Bone marrow smear:
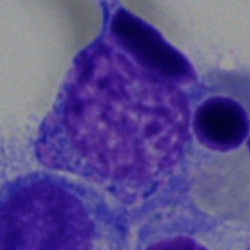 Morphology consistent with an unidentifiable cell.